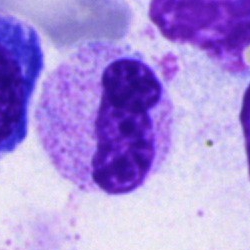 This is a segmented neutrophil.